Bone marrow smear: 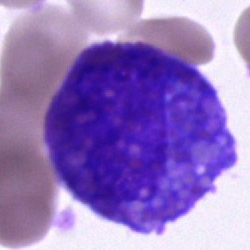 Showing an eosinophil.